Bone marrow aspirate smear; 40× objective, oil immersion; cell of interest centered in the field
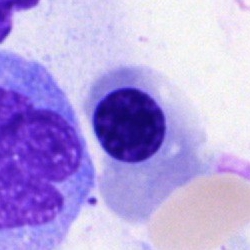 Morphology → nucleated red cell.